Bone marrow aspirate smear:
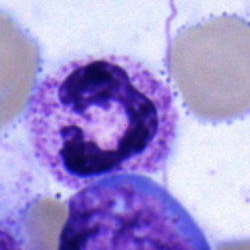 Morphology — neutrophil (segmented).